Bone marrow aspirate smear
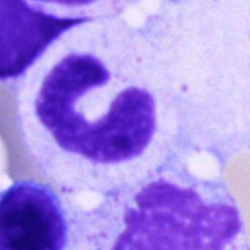
Q: What cell is this?
A: Neutrophil (band).